Pappenheim-stained; bone marrow smear — 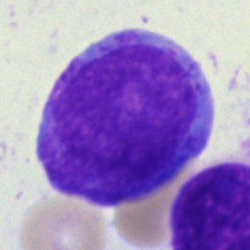Morphological class: progranulocyte.